Peripheral blood smear
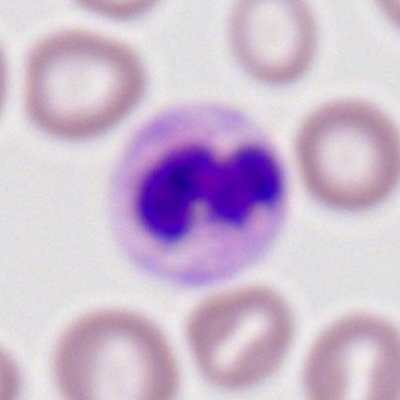
Q: Which cell type is shown here?
A: It is a polymorphonuclear neutrophil.